Peripheral blood smear.
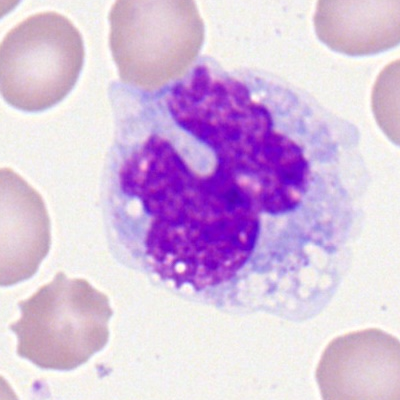

{"cell_type": "monocyte", "lineage": "myeloid"}